Bone marrow smear.
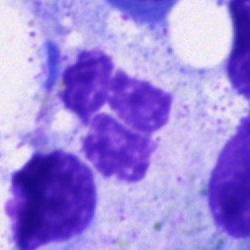 Morphological class: polymorphonuclear neutrophil.